Bone marrow aspirate smear: 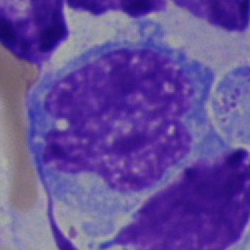
This is a blast.